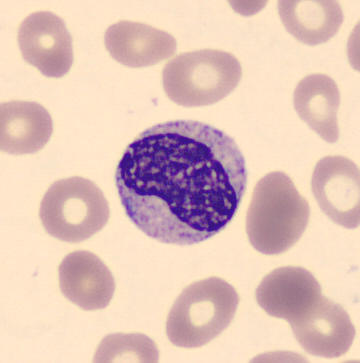Image: Peripheral blood film. 360×363 px. Classification = metamyelocyte.